Cropped around one cell · image size 250×250 · bone marrow aspirate smear
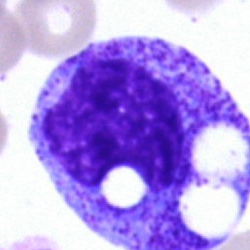

Specimen: bone marrow smear.
Cell: progranulocyte.
Lineage: myeloid.